Bone marrow smear. Cropped around one cell:
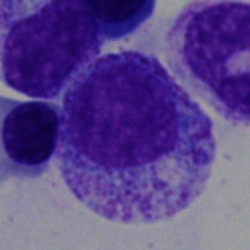 {"cell_type": "myelocyte"}